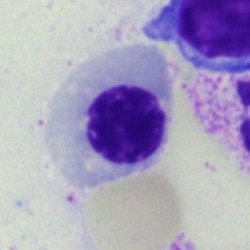
Cell — nucleated red blood cell.